Bone marrow smear:
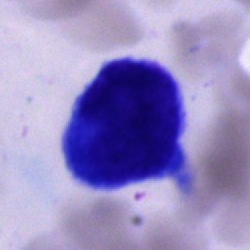 Q: What cell is this?
A: This is an unidentifiable cell.